Bone marrow aspirate smear.
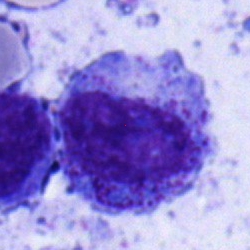Cell: promyelocyte.